Field centered on one cell. Bone marrow smear
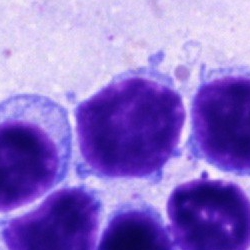The cell shown is a lymphocyte.